250×250. Bone marrow smear
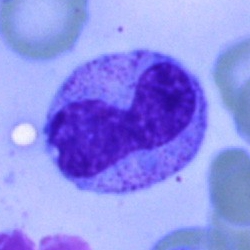Showing a band neutrophil.